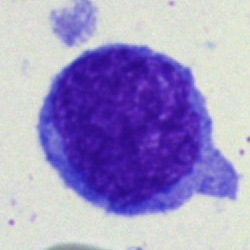 Q: Identify the cell.
A: It is a blast.